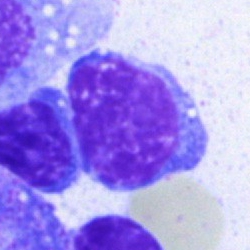 The cell shown is a lymphocyte.